Bone marrow smear · May-Grünwald-Giemsa stain: 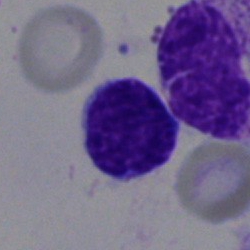 Specimen: bone marrow aspirate smear.
Classification: lymphocyte.
Lineage: lymphoid.